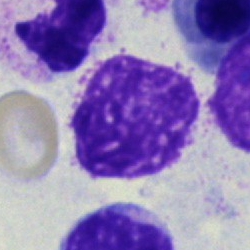 Cell = artifact.